Bone marrow aspirate smear.
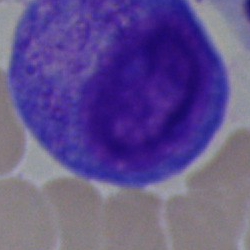Morphology consistent with a progranulocyte.